Field centered on one cell. Brightfield microscopy, 40× oil immersion. Bone marrow smear: 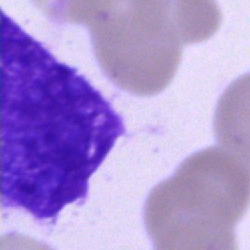 Morphological class: artifact.